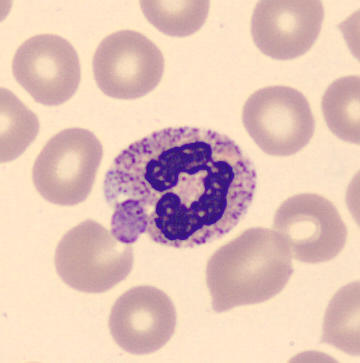

Peripheral blood smear · 360×363 · cropped around one cell.

Cell type — neutrophil (segmented).